Bone marrow smear:
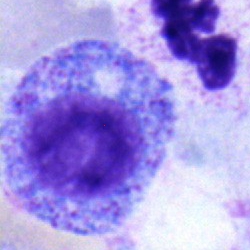
Specimen: bone marrow smear.
Cell type: myelocyte.